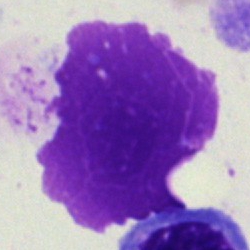 Q: What is shown here?
A: Artifact.